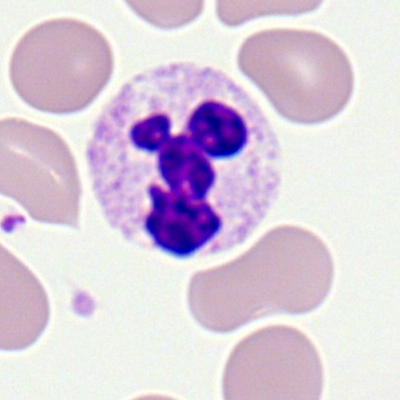

Impression — polymorphonuclear neutrophil.